Bone marrow aspirate smear:
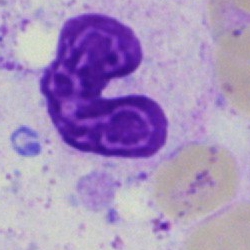
The cell shown is an artefact.